400×400; peripheral blood smear:
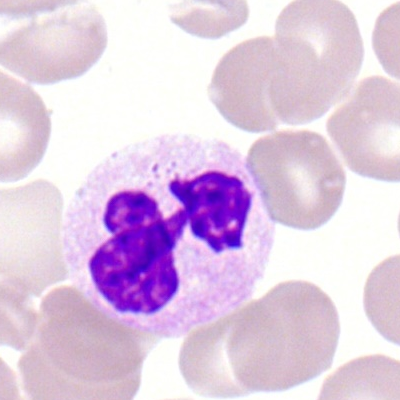 A polymorphonuclear neutrophil.